Bone marrow aspirate smear; cell of interest centered in the field: 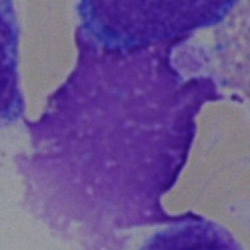 Q: What is shown here?
A: It is an artefact.